Bone marrow aspirate smear
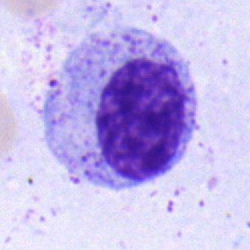 A myelocyte.